Bone marrow smear; May-Grünwald-Giemsa/Pappenheim stain; field centered on one cell: 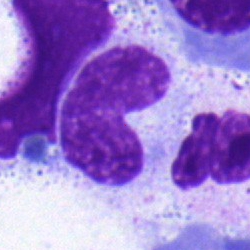

Q: What cell is this?
A: It is a band neutrophil.